Bone marrow smear — 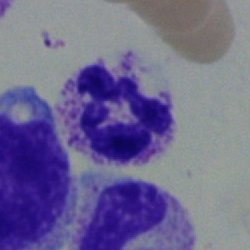 Cell type = polymorphonuclear neutrophil.